May-Grünwald-Giemsa/Pappenheim stain; bone marrow smear — 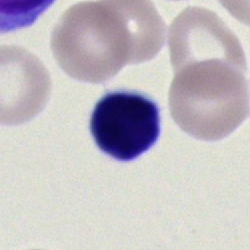Cell — lymphocyte.